Bone marrow smear.
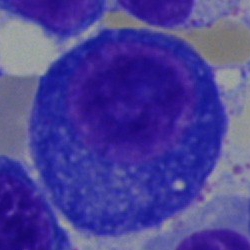 Showing a plasma cell.